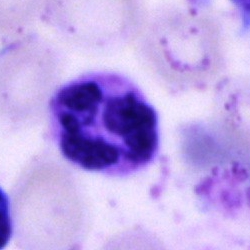
{"cell_type": "segmented neutrophil"}